Bone marrow smear; cropped around one cell: 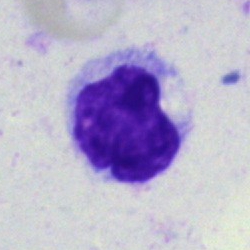

The cell type is lymphocyte.